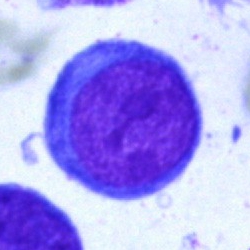

Cell type — blast.